250×250. Bone marrow aspirate smear — 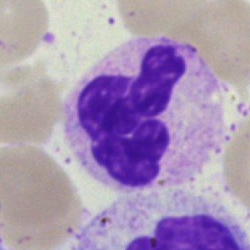The classification is neutrophil (segmented).